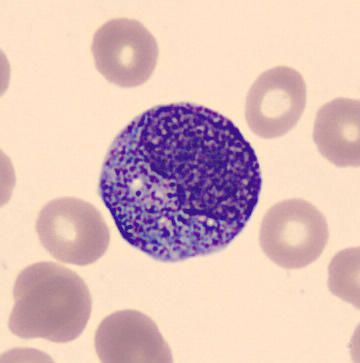
A myelocyte. Peripheral blood film.